Bone marrow smear.
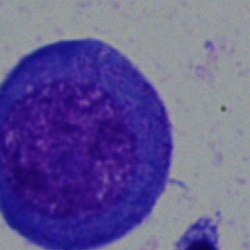 Morphological class — blast.